May-Grünwald-Giemsa stain. Brightfield, 40× oil-immersion objective. Bone marrow smear:
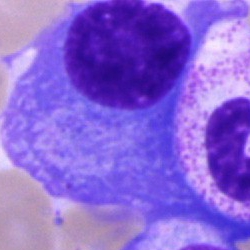
Morphological class — plasmacyte.